Bone marrow smear: 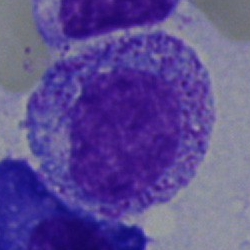
Specimen: bone marrow aspirate smear.
Cell: myelocyte.
Lineage: myeloid.